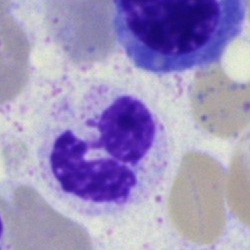

Specimen: bone marrow smear.
Classification: segmented neutrophil.
Lineage: myeloid.